Cell of interest centered in the field; bone marrow aspirate smear: 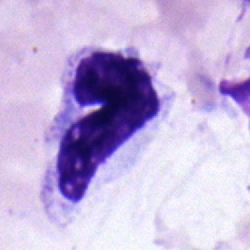Q: What cell is this?
A: This is a neutrophil (band).